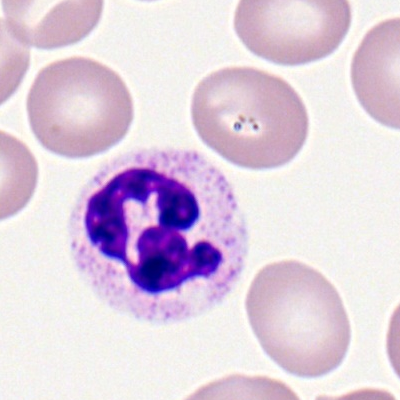Q: Identify the cell.
A: Polymorphonuclear neutrophil.